May-Grünwald-Giemsa stain; 40× objective, oil immersion; bone marrow aspirate smear.
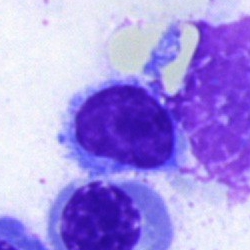Q: Which cell type is shown here?
A: A lymphocyte.